Bone marrow smear.
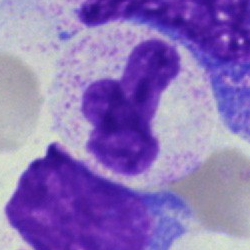A polymorphonuclear neutrophil.